Bone marrow smear — 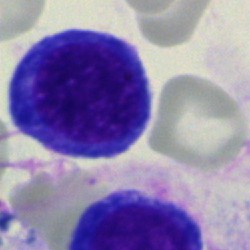
This is an erythroblast.